Bone marrow smear. MGG-stained: 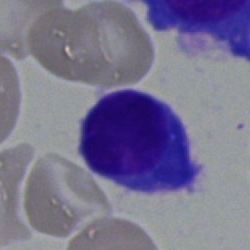 {"cell_type": "plasmacyte", "lineage": "lymphoid"}